Brightfield, 40× oil-immersion objective. Bone marrow aspirate smear.
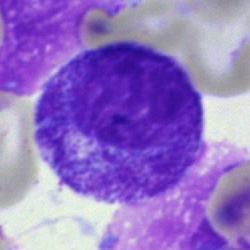
{"cell_type": "myelocyte", "lineage": "myeloid"}